Romanowsky-stained · brightfield, 100× oil-immersion objective · peripheral blood film: 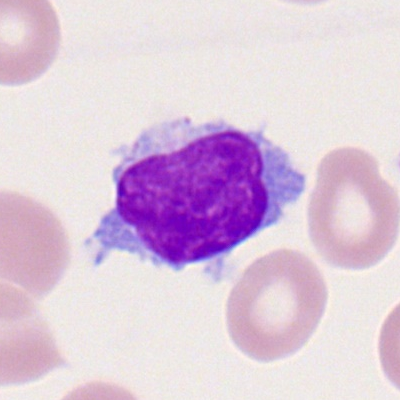 Typical lymphocyte.